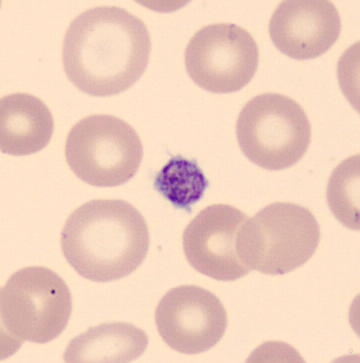Cell type = platelet (thrombocyte).